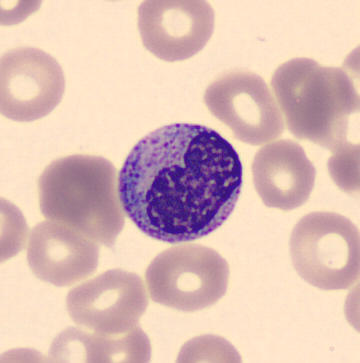

Peripheral blood film. The cell is metamyelocyte.